Bone marrow smear.
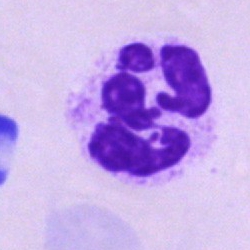 Q: Identify the cell.
A: A polymorphonuclear neutrophil.